Romanowsky-stained; peripheral blood smear
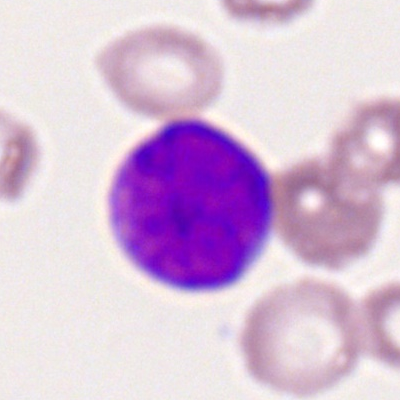A myeloid blast.